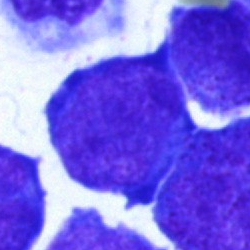
Specimen: bone marrow aspirate smear.
Cell: blast.